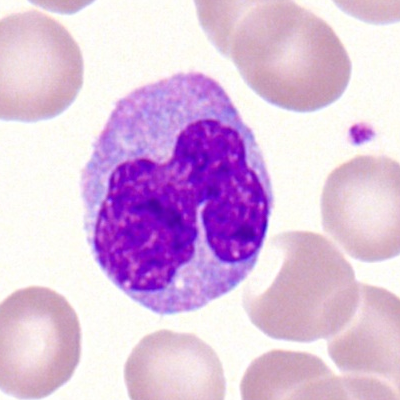Specimen: peripheral blood smear.
Cell type: monocyte.